Bone marrow smear:
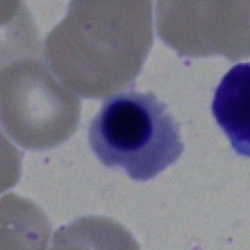
{"cell_type": "erythroblast"}